Bone marrow aspirate smear
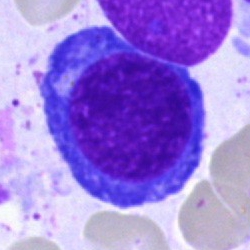
Q: What type of cell is this?
A: It is a nucleated red blood cell.